May-Grünwald-Giemsa/Pappenheim stain · bone marrow smear — 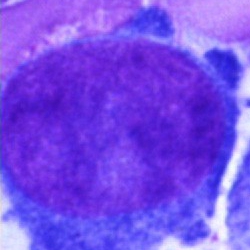

Morphology — pronormoblast.